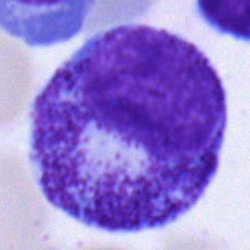Morphology consistent with a promyelocyte.